250×250 · bone marrow aspirate smear: 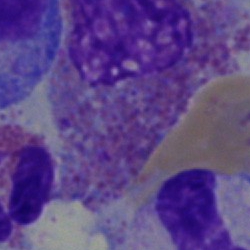

Morphology → eosinophil.